Bone marrow aspirate smear · Pappenheim-stained · 250×250.
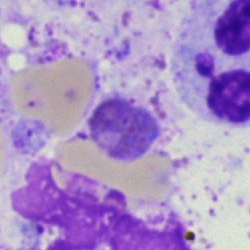An artifact.